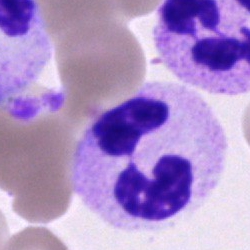{"cell_type": "segmented neutrophil", "lineage": "myeloid"}